Bone marrow aspirate smear
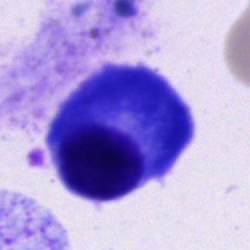
Impression → plasma cell.